Peripheral blood smear — 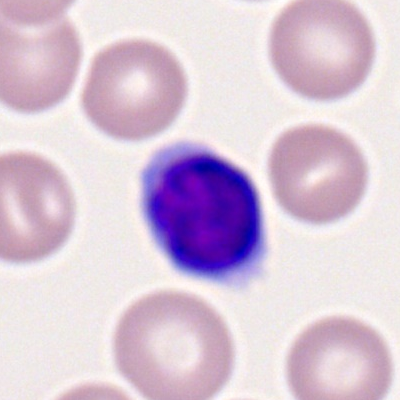 Classification — typical lymphocyte.